Bone marrow smear
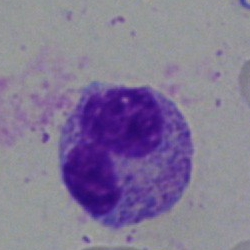
Segmented neutrophil.